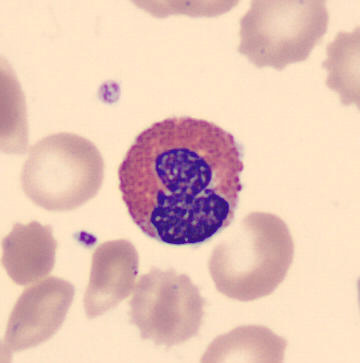
Morphology → eosinophilic granulocyte.